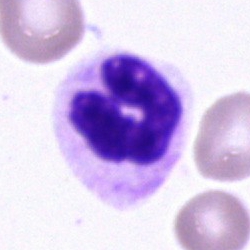

The cell is stab cell.